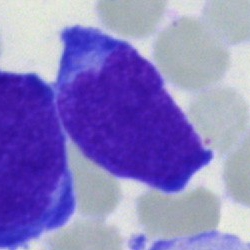

This is a blast cell.